Bone marrow aspirate smear; May-Grünwald-Giemsa stain: 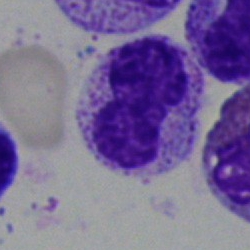
Q: Identify the cell.
A: A band-form neutrophil.